Bone marrow smear · 40× oil immersion · May-Grünwald-Giemsa stain:
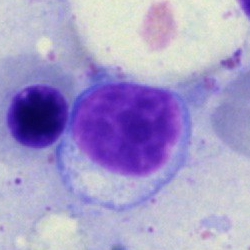
Q: What is shown here?
A: A lymphocyte.